Bone marrow smear.
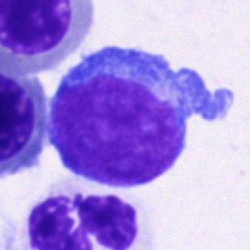 Cell at the center identified as a blast.